Bone marrow smear: 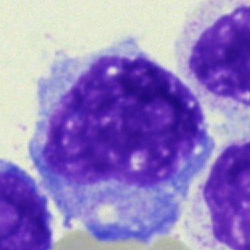
Morphological class = blast cell.